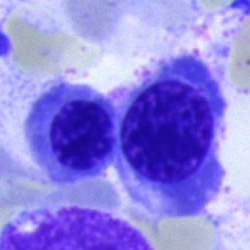 Normoblast.